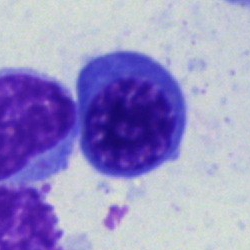

Classification = nucleated red cell.